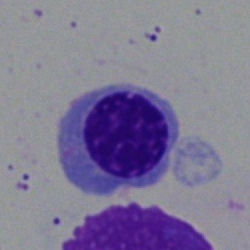
A nucleated red blood cell on a bone marrow smear.